MGG-stained; bone marrow aspirate smear.
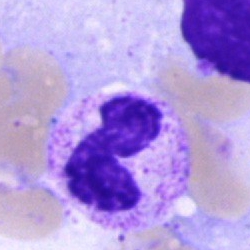This is a segmented neutrophil.